Bone marrow aspirate smear
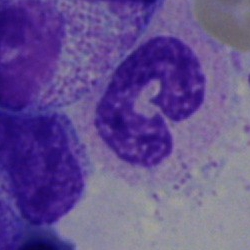
The classification is segmented neutrophil.